Bone marrow smear
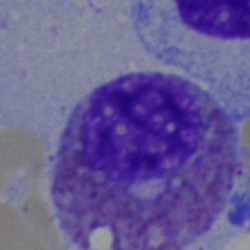
The cell shown is an eosinophilic granulocyte.